Peripheral blood film · brightfield, 100× oil-immersion objective:
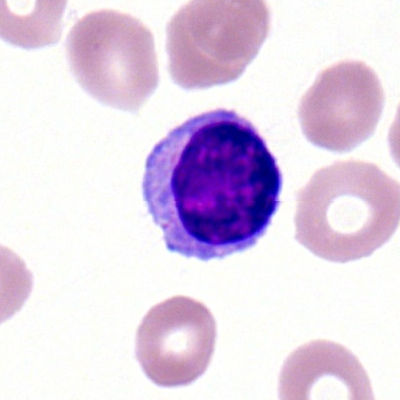 The cell shown is a typical lymphocyte.